Bone marrow aspirate smear; MGG-stained
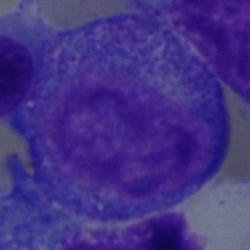
Morphology consistent with a promyelocyte.